Bone marrow aspirate smear.
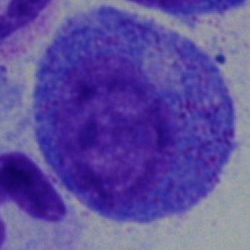
Morphology consistent with a progranulocyte.